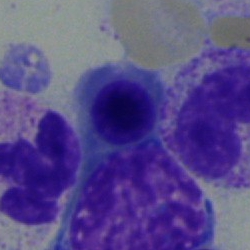{"cell_type": "erythroblast", "lineage": "erythroid"}